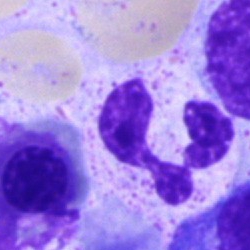Cell: neutrophil (segmented).